Bone marrow smear
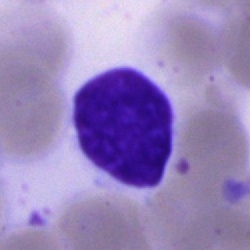
Cell: artifact.